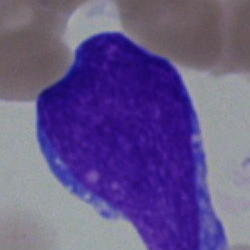
Bone marrow smear showing a blast.